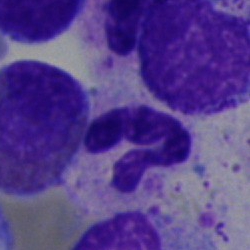

Morphological class = segmented neutrophil.